Cropped around one cell · bone marrow smear · 40× objective, oil immersion: 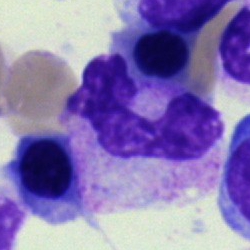 Q: What is the morphological classification of this cell?
A: It is a polymorphonuclear neutrophil.